Bone marrow aspirate smear — 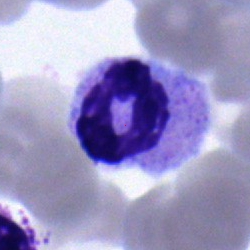 Q: What type of cell is this?
A: A band-form neutrophil.